Bone marrow aspirate smear — 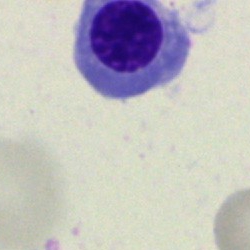Morphology consistent with an artefact.